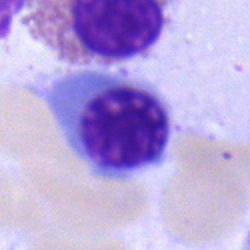{"cell_type": "nucleated red cell"}